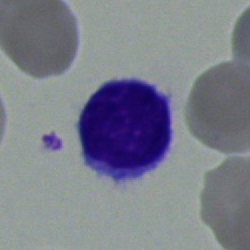 Cell type = lymphocyte.